40× objective, oil immersion; bone marrow aspirate smear; cell of interest centered in the field.
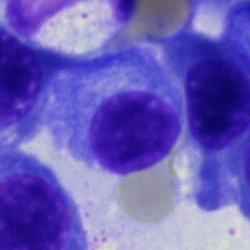

Plasma cell.